MGG-stained · bone marrow aspirate smear — 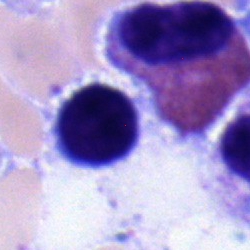 Cell = lymphocyte.